Cell of interest centered in the field. Image size 250×250. Bone marrow aspirate smear
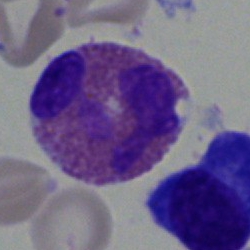Morphology — eosinophilic granulocyte.